Bone marrow aspirate smear. Image size 250×250:
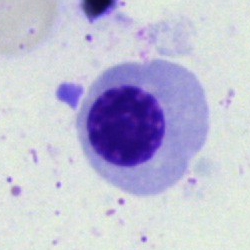 Cell type — normoblast.